Bone marrow aspirate smear · cropped around one cell:
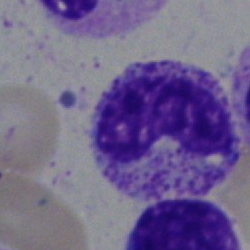The cell shown is a band-form neutrophil.